Bone marrow smear.
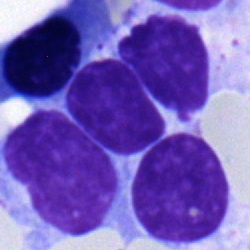
The classification is lymphocyte.